Bone marrow smear
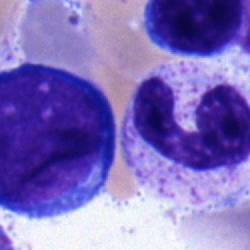 The morphological class is pronormoblast.